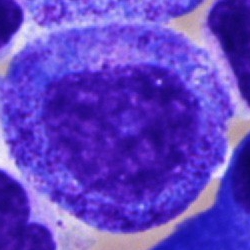
Morphology — progranulocyte.